Bone marrow smear
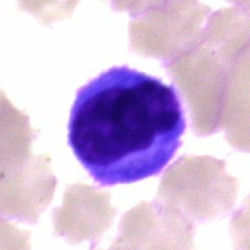{"cell_type": "plasma cell"}